250 by 250 pixels · bone marrow aspirate smear
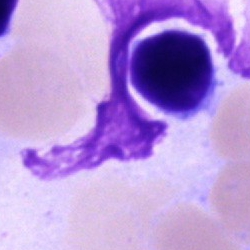Specimen: bone marrow smear.
Cell type: lymphocyte.
Lineage: lymphoid.